Bone marrow aspirate smear: 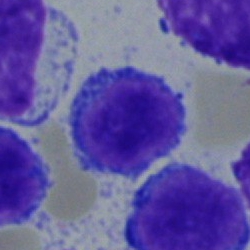
Showing a lymphocyte.